Bone marrow aspirate smear; 40× objective, oil immersion: 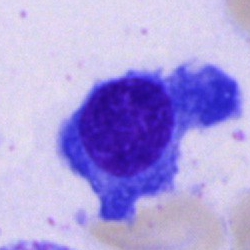Q: What is shown here?
A: This is a plasma cell.